Field centered on one cell · bone marrow smear · 250×250: 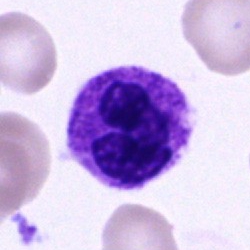

Morphological class — segmented neutrophil.